Bone marrow aspirate smear: 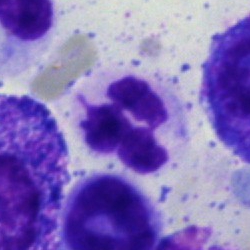
Showing a segmented neutrophil.